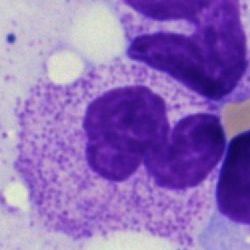Cell at the center identified as a segmented neutrophil.